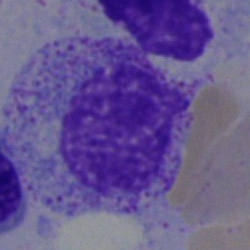 Specimen: bone marrow aspirate smear.
Cell type: myelocyte.
Lineage: myeloid.